Bone marrow smear:
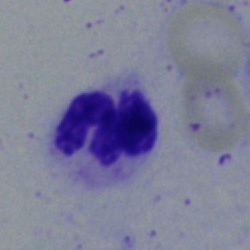
Cell at the center identified as a neutrophil (segmented).